Bone marrow smear
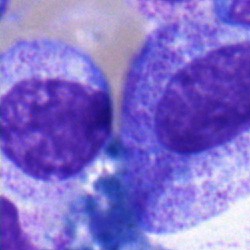

Morphology → myelocyte.